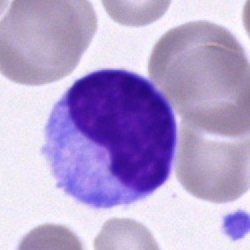

This is an unidentifiable cell.